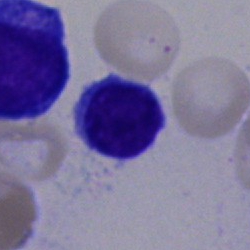 Q: Which cell type is shown here?
A: This is a lymphocyte.